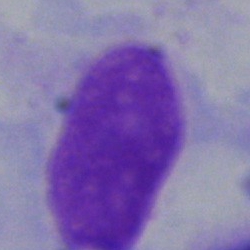
An artefact.